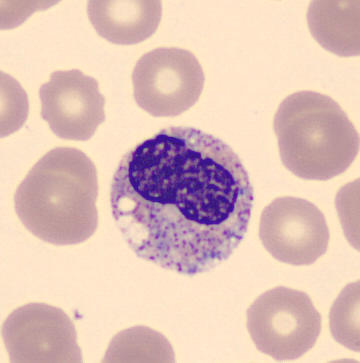

Specimen: peripheral blood smear.
Cell: metamyelocyte.